Bone marrow smear:
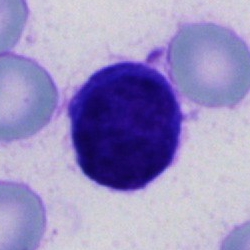Cell type: unidentifiable cell.